Bone marrow smear — 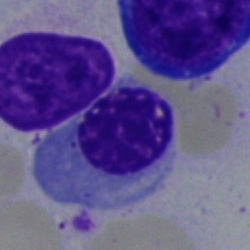Morphology — normoblast.